Bone marrow smear.
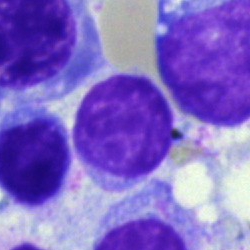 The cell shown is a lymphocyte.